MGG-stained · bone marrow smear.
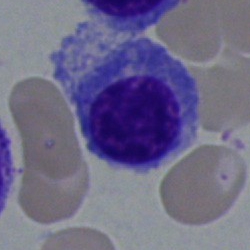

Q: What cell is this?
A: It is a nucleated red blood cell.